Brightfield microscopy, 40× oil immersion. Bone marrow smear. 250×250 px.
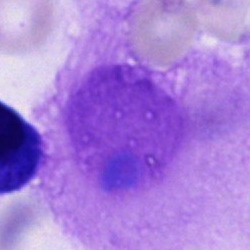Specimen: bone marrow smear.
Classification: artifact.